Bone marrow aspirate smear:
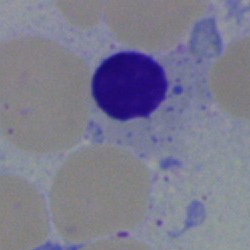

Showing a lymphocyte.